Bone marrow smear: 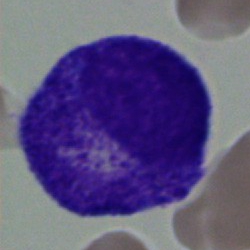The morphological class is progranulocyte.